Bone marrow aspirate smear:
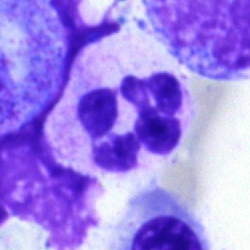

Q: What cell is this?
A: This is a segmented neutrophil.